Bone marrow aspirate smear. Image size 250×250. Field centered on one cell: 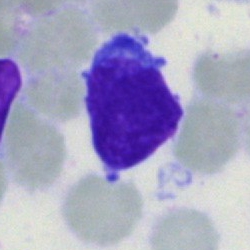 The cell type is blast cell.